Bone marrow smear.
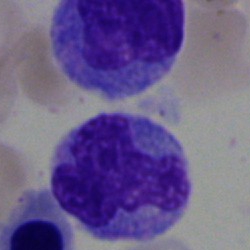 A monocyte.